Bone marrow aspirate smear; 250 by 250 pixels.
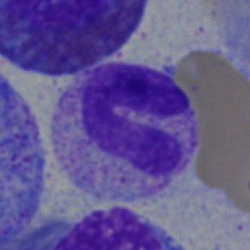Classification = neutrophil (segmented).